Peripheral blood film:
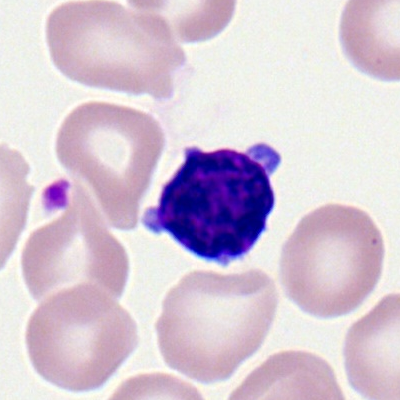 Q: What is the morphological classification of this cell?
A: A typical lymphocyte.